Bone marrow smear.
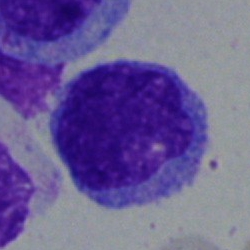
{"cell_type": "monocyte", "lineage": "myeloid"}